Bone marrow aspirate smear — 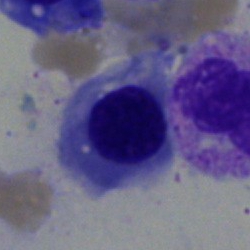Showing a normoblast.